Bone marrow smear; image size 250×250; May-Grünwald-Giemsa stain — 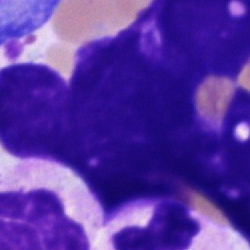
Specimen: bone marrow smear.
Classification: artefact.